Peripheral blood smear — 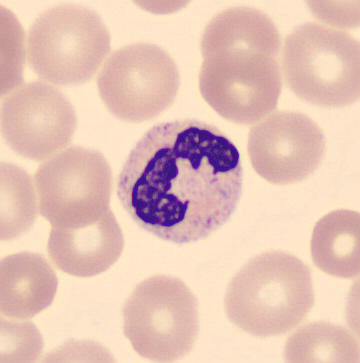 Specimen: peripheral blood film.
Morphological class: neutrophil (segmented).
Lineage: myeloid.